Bone marrow smear:
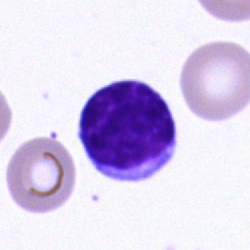 This is a lymphocyte.